250×250 px · bone marrow aspirate smear · 40× oil immersion — 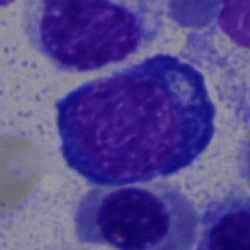Morphology — nucleated red blood cell.